Peripheral blood film; Romanowsky stain:
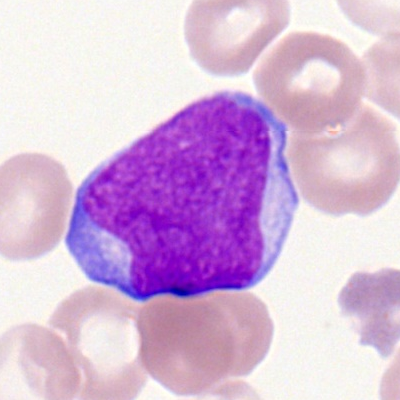

Q: What is the morphological classification of this cell?
A: Myeloid blast.